Bone marrow aspirate smear — 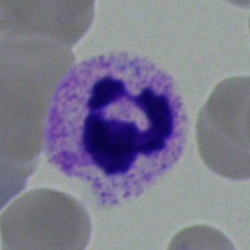
The cell shown is a polymorphonuclear neutrophil.